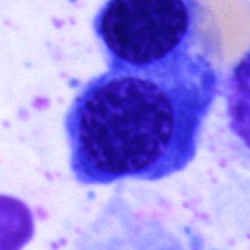
Classification — erythroblast.